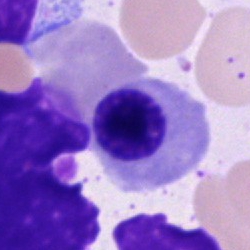 Q: What is the morphological classification of this cell?
A: A nucleated red blood cell.